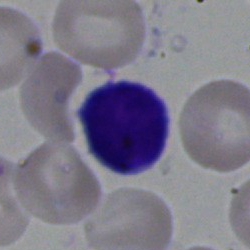 Specimen: bone marrow smear.
Cell: lymphocyte.
Lineage: lymphoid.